Bone marrow smear: 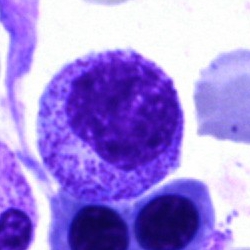 This is a myelocyte.